Bone marrow aspirate smear. Cell of interest centered in the field. 250×250 — 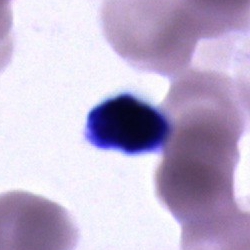

Specimen: bone marrow aspirate smear.
Cell type: unidentifiable cell.